40× objective, oil immersion; bone marrow smear.
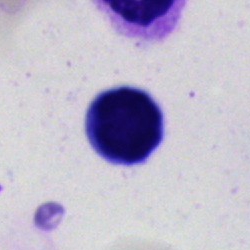A lymphocyte.